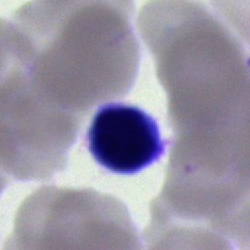 Impression → lymphocyte.